Bone marrow aspirate smear:
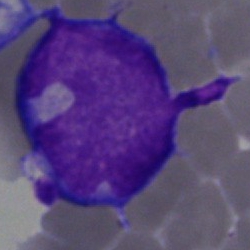 Morphological class — monocyte.